Bone marrow aspirate smear; May-Grünwald-Giemsa stain — 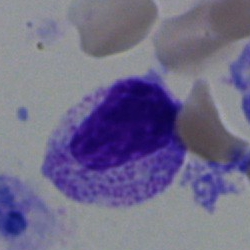
Specimen: bone marrow smear.
Cell type: myelocyte.
Lineage: myeloid.